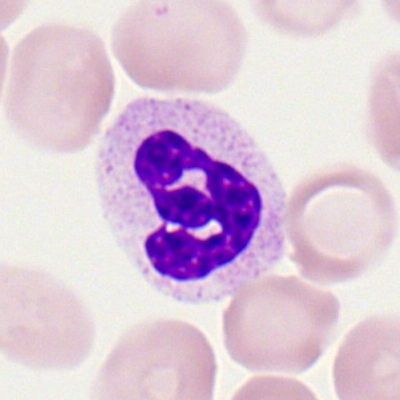
Specimen: peripheral blood film.
Classification: segmented neutrophil.